Bone marrow aspirate smear:
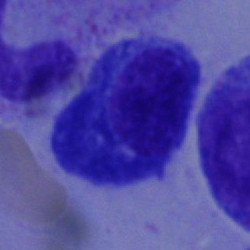 Q: Identify the cell.
A: This is a plasma cell.